Bone marrow smear: 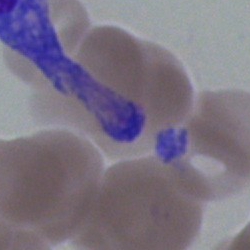

Morphology consistent with an artefact.